250 by 250 pixels. May-Grünwald-Giemsa/Pappenheim stain. Bone marrow aspirate smear.
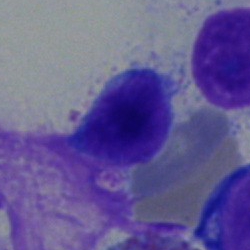 {"cell_type": "lymphocyte"}